Bone marrow aspirate smear. Image size 250×250: 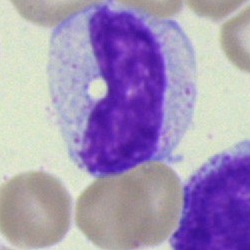Specimen: bone marrow aspirate smear.
Cell type: metamyelocyte.